Brightfield, 40× oil-immersion objective. Bone marrow smear. Image size 250×250 — 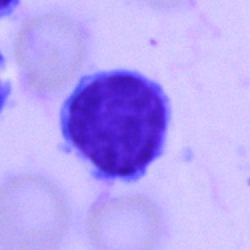 Specimen: bone marrow aspirate smear.
Morphological class: lymphocyte.
Lineage: lymphoid.